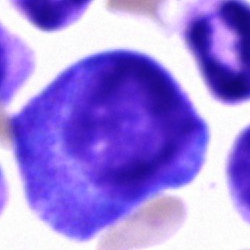

Showing a progranulocyte.